Bone marrow smear:
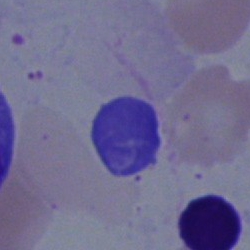 Q: What is shown here?
A: Artifact.